Bone marrow aspirate smear; 250×250 px
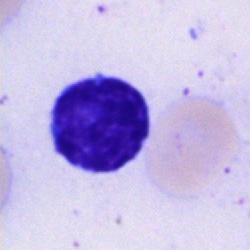
Cell = lymphocyte.